Bone marrow smear — 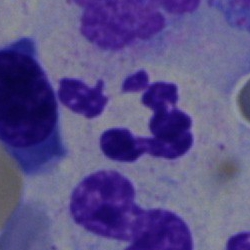
Q: What cell is this?
A: A polymorphonuclear neutrophil.